Bone marrow aspirate smear · Pappenheim-stained:
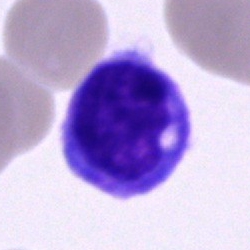 Morphology → monocyte.